Peripheral blood film: 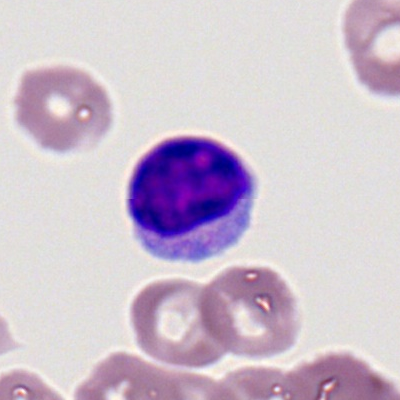 Specimen: peripheral blood smear.
Classification: lymphocyte.
Lineage: lymphoid.